Cropped around one cell; brightfield, 40× oil-immersion objective; bone marrow aspirate smear.
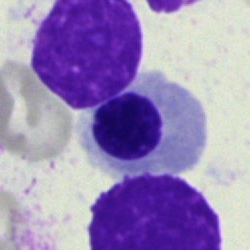

Specimen: bone marrow smear.
Cell type: erythroblast.
Lineage: erythroid.